Bone marrow aspirate smear
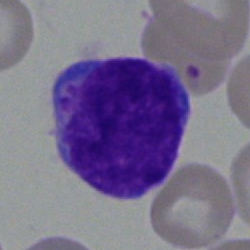
Morphology consistent with a blast.